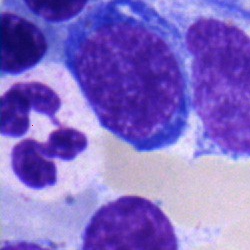
Cell at the center identified as a segmented neutrophil.